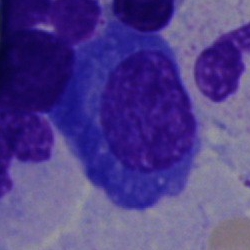

Specimen: bone marrow smear.
Cell type: plasma cell.
Lineage: lymphoid.